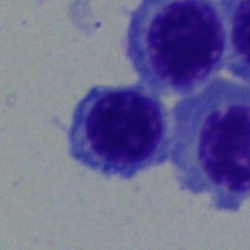 Q: Which cell type is shown here?
A: A normoblast.